250×250 px; bone marrow smear; cropped around one cell: 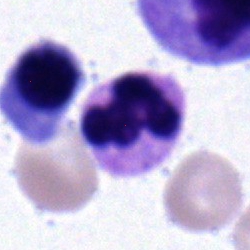
Cell at the center identified as a neutrophil (segmented).